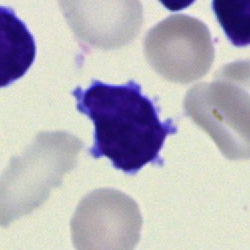Specimen: bone marrow aspirate smear.
Cell: lymphocyte.
Lineage: lymphoid.